Bone marrow aspirate smear
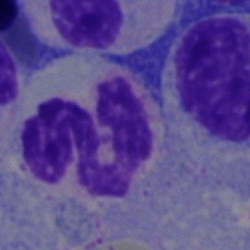 Morphological class — polymorphonuclear neutrophil.